Bone marrow smear:
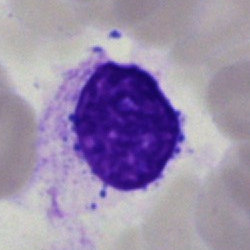
Cell type — artifact.